Field centered on one cell; image size 400×400; peripheral blood smear: 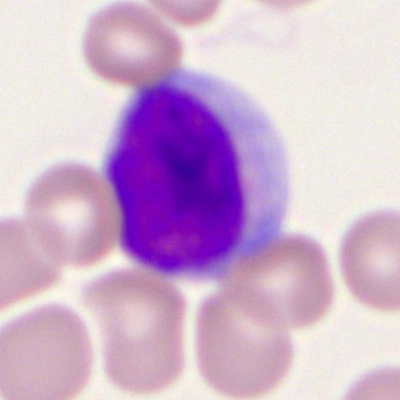The cell shown is a myeloid blast.